Bone marrow aspirate smear · field centered on one cell: 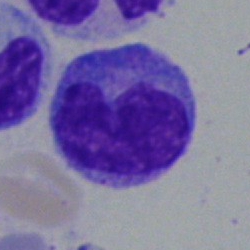A monocyte.